Bone marrow aspirate smear.
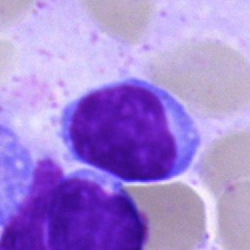 This is a blast cell.